Bone marrow aspirate smear
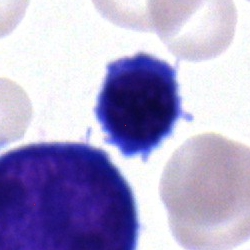
Specimen: bone marrow aspirate smear.
Morphological class: promyelocyte.
Lineage: myeloid.